Pappenheim-stained. Bone marrow aspirate smear.
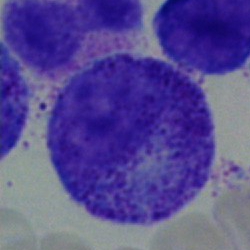Cell at the center identified as a promyelocyte.